250×250 px. Bone marrow aspirate smear: 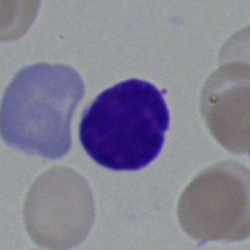

Morphology → lymphocyte.